Single-cell crop · bone marrow aspirate smear:
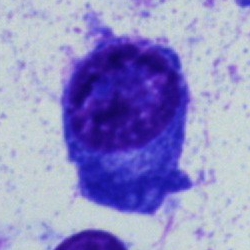Showing a plasma cell.